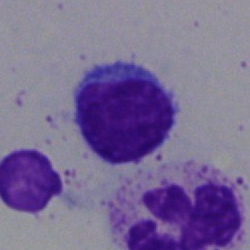

Morphology — lymphocyte.